Cell of interest centered in the field. 250×250 px. Bone marrow aspirate smear: 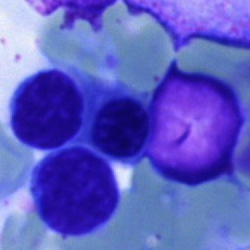 Specimen: bone marrow smear.
Cell type: nucleated red blood cell.
Lineage: erythroid.